Single-cell crop. Bone marrow smear: 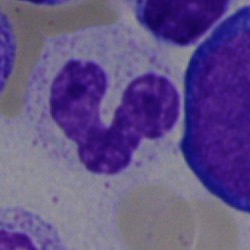{"cell_type": "polymorphonuclear neutrophil", "lineage": "myeloid"}